Bone marrow smear:
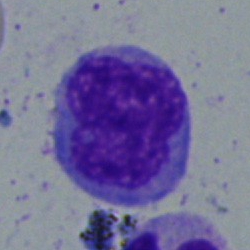 Classification — monocyte.